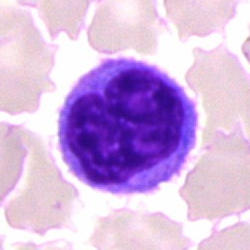

Showing a plasma cell.